Bone marrow smear · 250 by 250 pixels · brightfield microscopy, 40× oil immersion:
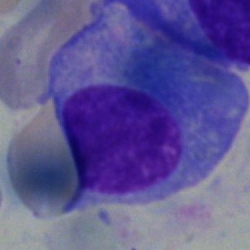

Q: What type of cell is this?
A: This is a plasma cell.